Bone marrow aspirate smear. Brightfield, 40× oil-immersion objective — 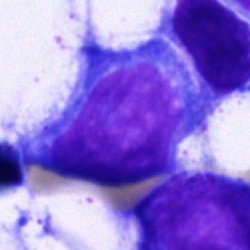Morphological class: blast.